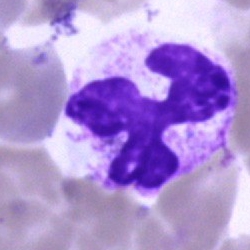 Morphological class: neutrophil (segmented).